Bone marrow aspirate smear; image size 250×250 — 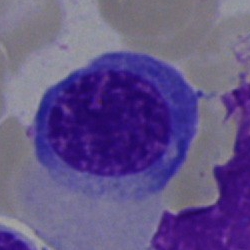Classification — nucleated red blood cell.